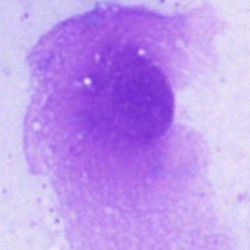
Bone marrow aspirate smear, cell at the center — artefact.